Bone marrow smear.
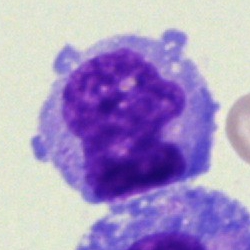 Morphology consistent with a monocyte.